Bone marrow smear — 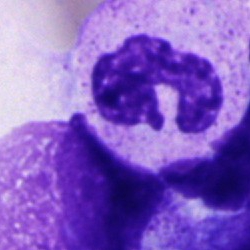
Showing a neutrophil (segmented).